Bone marrow smear. May-Grünwald-Giemsa stain: 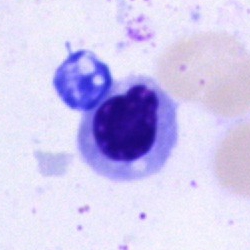

The cell type is erythroblast.